Bone marrow aspirate smear:
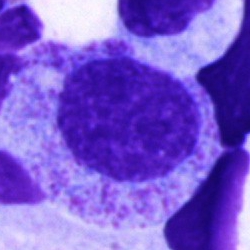
Q: What type of cell is this?
A: A promyelocyte.